Bone marrow aspirate smear.
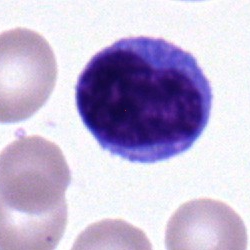

Specimen: bone marrow aspirate smear.
Cell: lymphocyte.
Lineage: lymphoid.